Bone marrow aspirate smear — 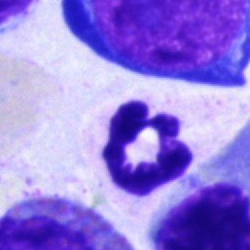The cell shown is a neutrophil (segmented).